May-Grünwald-Giemsa stain. Bone marrow smear:
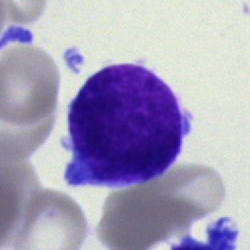

The cell type is blast cell.